Bone marrow aspirate smear
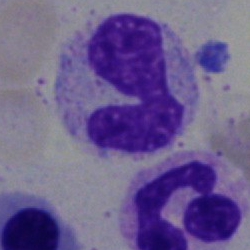

The cell shown is a segmented neutrophil.